Bone marrow aspirate smear:
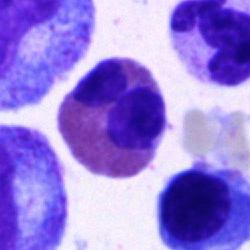 Q: What cell is this?
A: It is an eosinophilic granulocyte.